Cropped around one cell · bone marrow smear:
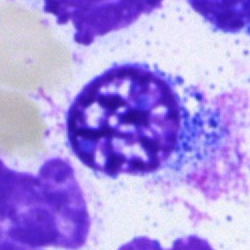Specimen: bone marrow smear.
Morphological class: artifact.